250×250 px; bone marrow aspirate smear — 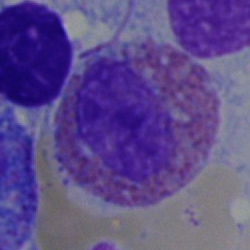
Cell type: eosinophilic granulocyte.